Bone marrow aspirate smear — 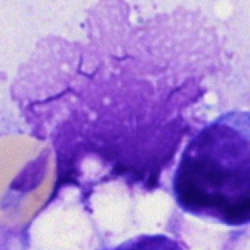 The morphological class is artifact.